Bone marrow smear; cropped around one cell
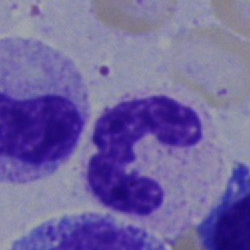
Morphological class = segmented neutrophil.